Brightfield, 40× oil-immersion objective; bone marrow aspirate smear; May-Grünwald-Giemsa/Pappenheim stain: 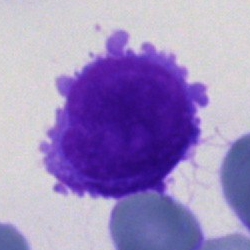The cell is blast.